Bone marrow smear: 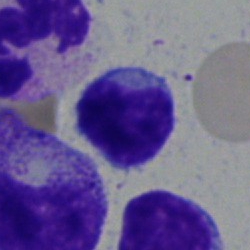 Cell at the center identified as a lymphocyte.